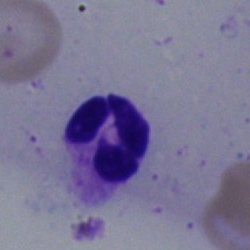

Q: What cell is this?
A: This is a neutrophil (segmented).